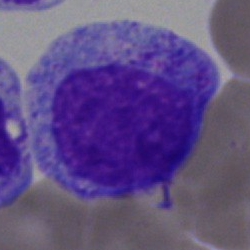Single-cell crop from a bone marrow smear: progranulocyte.